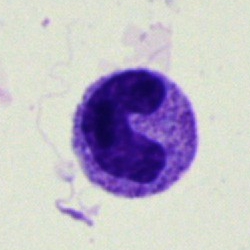{"cell_type": "neutrophil (band)"}